Bone marrow smear.
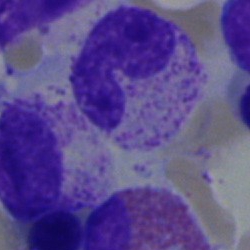
Morphological class: neutrophil (band).